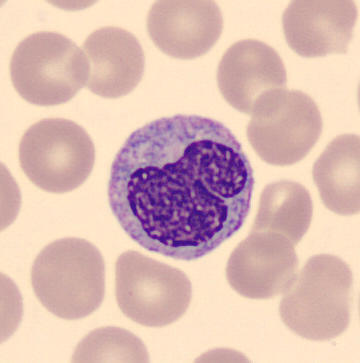

Specimen: peripheral blood film.
Cell type: monocyte.
Lineage: myeloid.